Bone marrow smear · cropped around one cell.
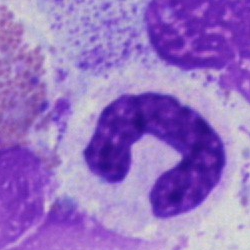

Q: What cell is this?
A: A stab cell.